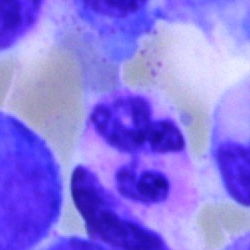 {"cell_type": "segmented neutrophil"}